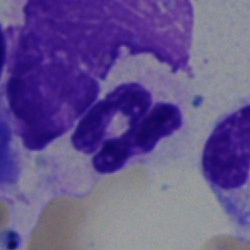
Morphology — neutrophil (segmented).